Bone marrow smear:
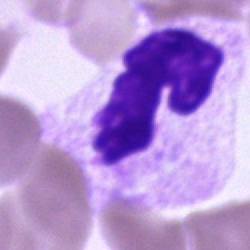

The classification is neutrophil (band).